May-Grünwald-Giemsa/Pappenheim stain; bone marrow aspirate smear.
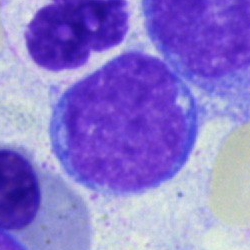
Q: Which cell type is shown here?
A: It is a blast.